Bone marrow aspirate smear: 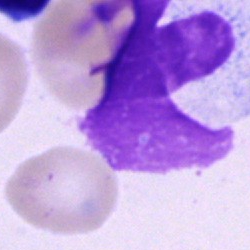 Morphology — artefact.